Cell of interest centered in the field. Peripheral blood smear: 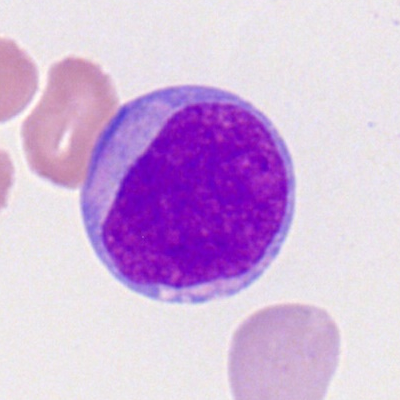
Q: Identify the cell.
A: This is a myeloblast.